Bone marrow aspirate smear:
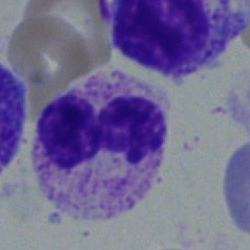 Cell — segmented neutrophil.